40× oil immersion · bone marrow aspirate smear:
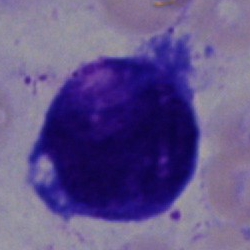

The cell type is blast.